Bone marrow smear; cell of interest centered in the field:
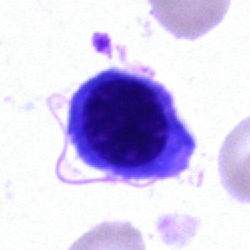 The classification is nucleated red cell.